100× oil immersion, 14.14 px/µm · peripheral blood smear — 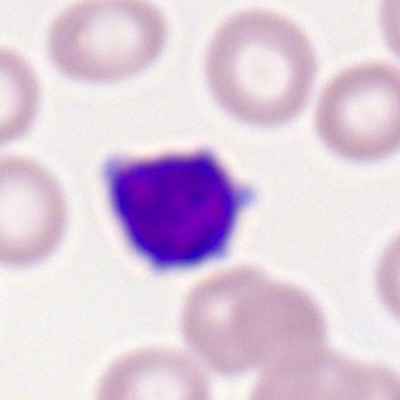 Morphology → typical lymphocyte.